Bone marrow smear. Single-cell crop. Pappenheim-stained
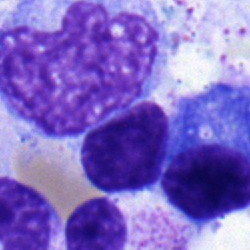Cell at the center identified as a lymphocyte.